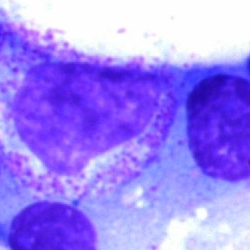Bone marrow smear showing a myelocyte.